Pappenheim-stained; bone marrow smear; 250×250 px:
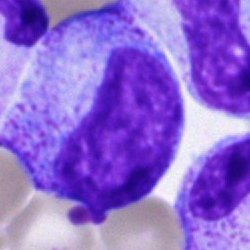Morphology — progranulocyte.